Peripheral blood smear.
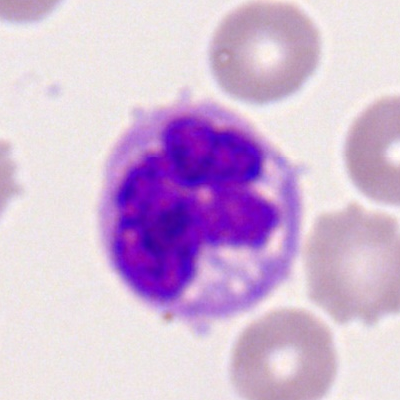

Q: What cell is this?
A: Monocyte.